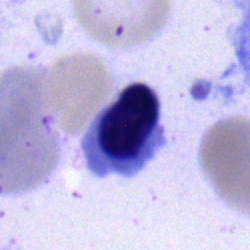

Specimen: bone marrow aspirate smear.
Morphological class: nucleated red blood cell.
Lineage: erythroid.